Bone marrow aspirate smear. Brightfield microscopy, 40× oil immersion. Field centered on one cell.
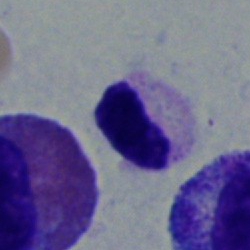

Cell — metamyelocyte.